Peripheral blood smear · Romanowsky stain · 400×400: 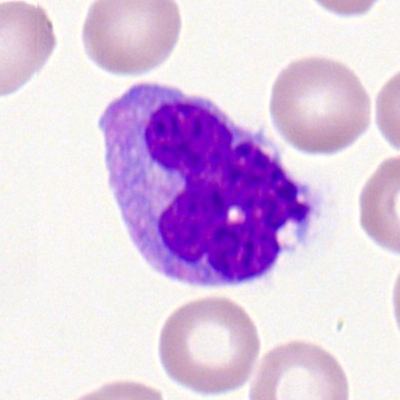
The morphological class is monocyte.